Bone marrow aspirate smear — 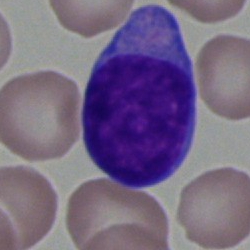
Blast cell.